250×250 px · bone marrow aspirate smear.
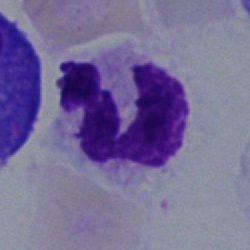
Classification — segmented neutrophil.